Bone marrow smear — 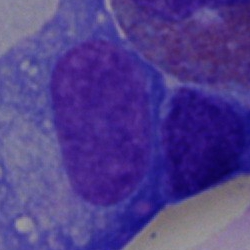Q: What is the morphological classification of this cell?
A: It is a plasmacyte.